Bone marrow aspirate smear
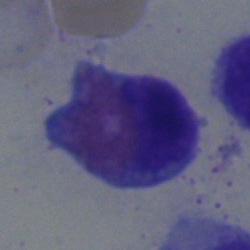 The cell is eosinophil.